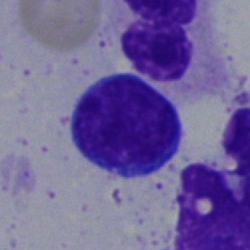
{"cell_type": "lymphocyte", "lineage": "lymphoid"}